Bone marrow aspirate smear. Brightfield microscopy, 40× oil immersion: 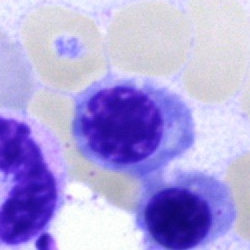
This is a nucleated red blood cell.